Peripheral blood film.
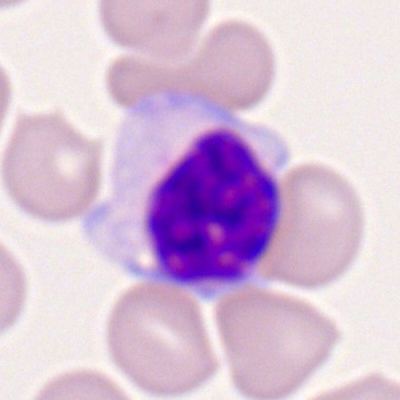Cell type — typical lymphocyte.